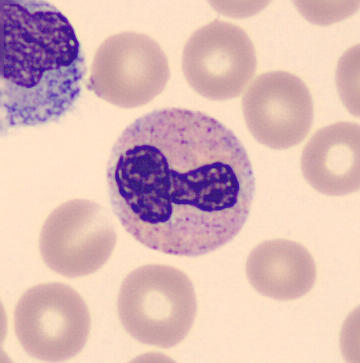The classification is neutrophil (band).
Field centered on one cell · peripheral blood film · automated cell imaging (CellaVision DM96).